Bone marrow smear: 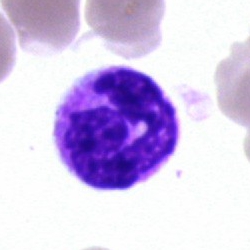 Specimen: bone marrow aspirate smear.
Cell type: polymorphonuclear neutrophil.
Lineage: myeloid.